Bone marrow smear — 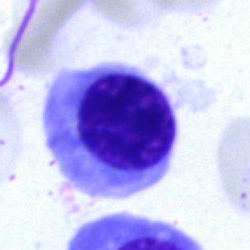 An erythroblast.